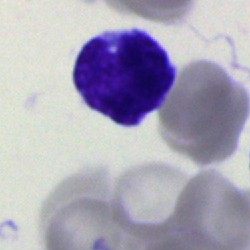

The cell is blast cell.